Bone marrow smear:
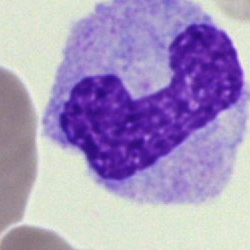 Morphology consistent with a stab cell.